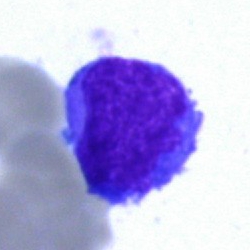 Q: What type of cell is this?
A: Blast.